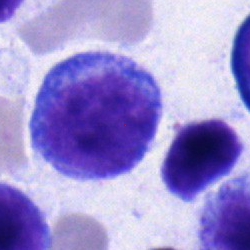

Classification: lymphocyte.